Bone marrow smear.
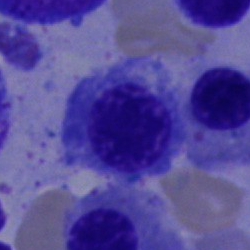This is a nucleated red blood cell.